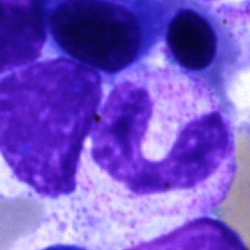

Q: What is the morphological classification of this cell?
A: Neutrophil (band).